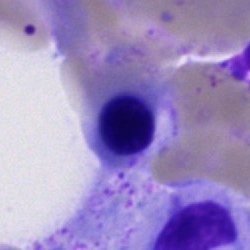 Specimen: bone marrow smear.
Morphological class: erythroblast.
Lineage: erythroid.